May-Grünwald-Giemsa/Pappenheim stain. Bone marrow aspirate smear
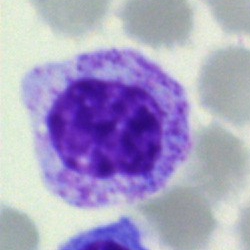 Myelocyte.